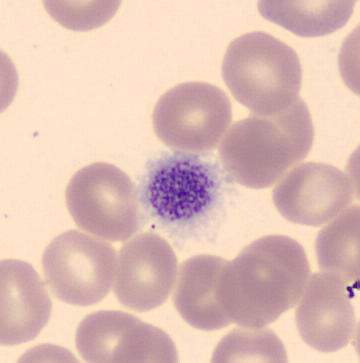Peripheral blood smear. Showing a platelet.